Peripheral blood smear — 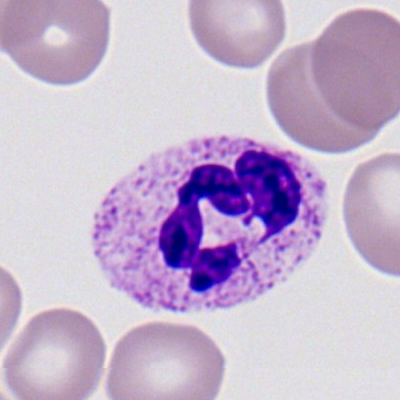 Specimen: peripheral blood smear.
Classification: polymorphonuclear neutrophil.